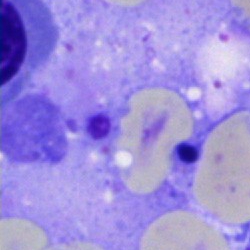

Cell type = artefact.